Bone marrow aspirate smear.
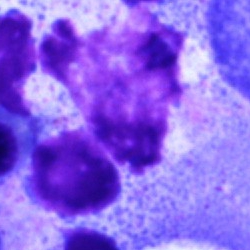

Morphology consistent with an artifact.